Bone marrow aspirate smear.
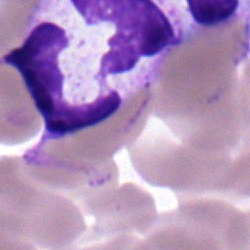 Morphology → polymorphonuclear neutrophil.